Peripheral blood smear; Romanowsky-stained; cell of interest centered in the field: 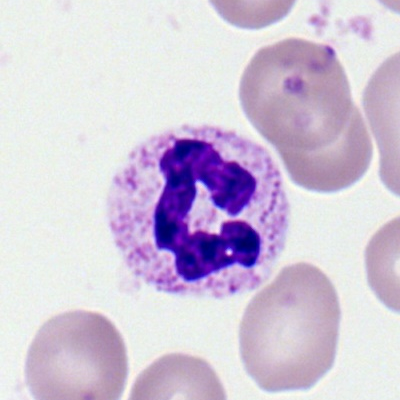 Q: Which cell type is shown here?
A: A polymorphonuclear neutrophil.